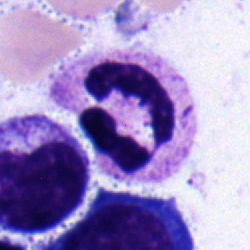 Q: Which cell type is shown here?
A: This is a polymorphonuclear neutrophil.